MGG-stained; bone marrow aspirate smear — 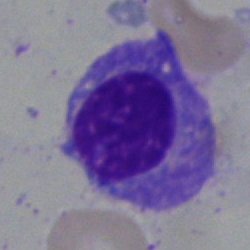

{"cell_type": "plasmacyte", "lineage": "lymphoid"}